Bone marrow aspirate smear
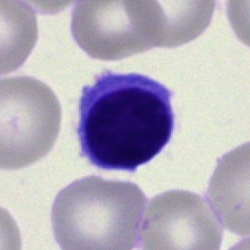

A lymphocyte.